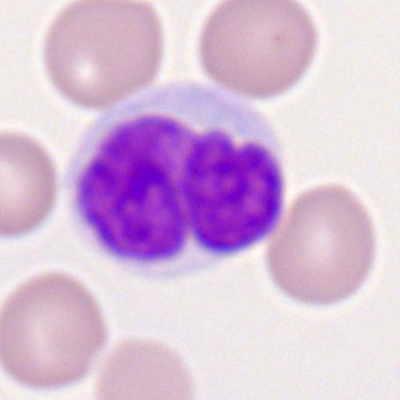Cell — monocyte.